Romanowsky-stained · M8 digital microscope (Precipoint), 100× oil immersion · peripheral blood smear: 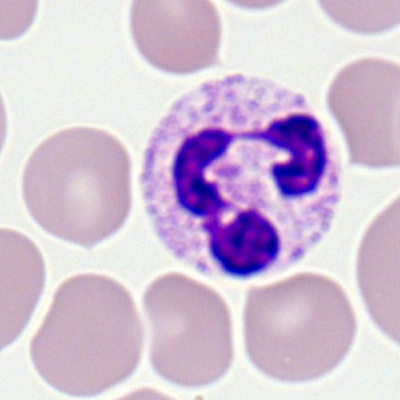The cell shown is a polymorphonuclear neutrophil.